Bone marrow aspirate smear
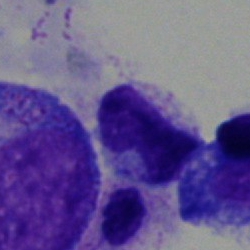

Specimen: bone marrow smear.
Morphological class: unidentifiable cell.